Bone marrow aspirate smear: 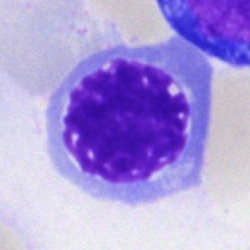

{"cell_type": "normoblast", "lineage": "erythroid"}